Peripheral blood film.
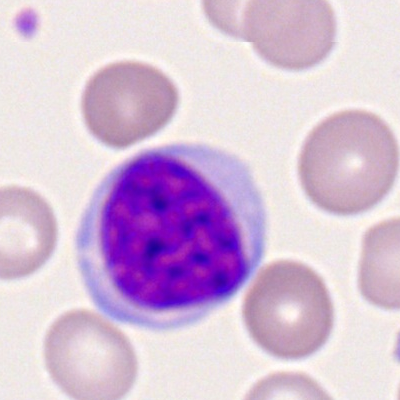Cell: lymphocyte.